Bone marrow aspirate smear
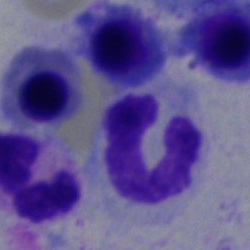

This is a neutrophil (segmented).